Bone marrow smear: 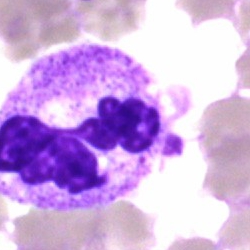
Q: Which cell type is shown here?
A: Neutrophil (segmented).